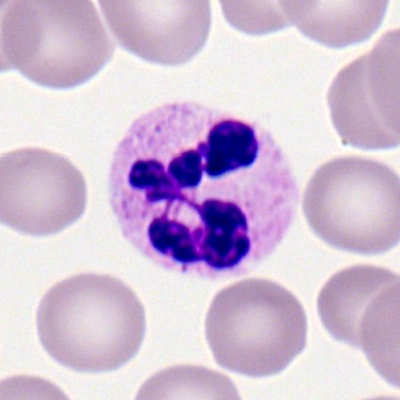
Showing a polymorphonuclear neutrophil.